Field centered on one cell · bone marrow smear — 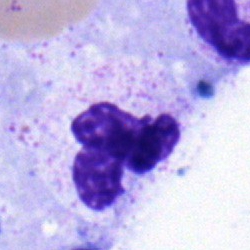
Q: Which cell type is shown here?
A: A neutrophil (segmented).